40× objective, oil immersion · cell of interest centered in the field · bone marrow aspirate smear
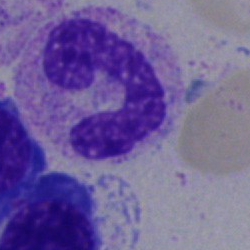 Morphological class: segmented neutrophil.